Bone marrow aspirate smear. 250×250. Field centered on one cell — 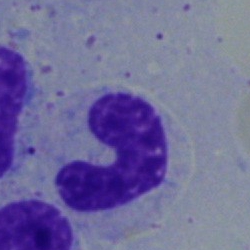

Q: Identify the cell.
A: Band-form neutrophil.